40× oil immersion; bone marrow smear; May-Grünwald-Giemsa/Pappenheim stain:
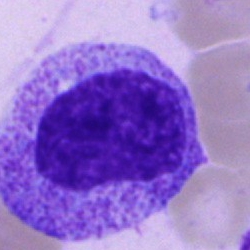 {"cell_type": "promyelocyte"}